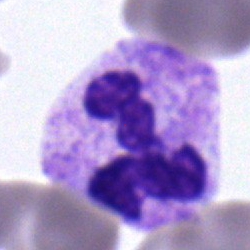 Specimen: bone marrow aspirate smear.
Cell type: neutrophil (segmented).
Lineage: myeloid.